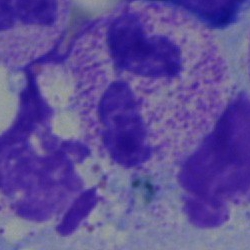 Q: Identify the cell.
A: Polymorphonuclear neutrophil.